Bone marrow smear; cell of interest centered in the field: 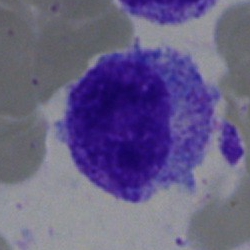

The cell shown is a progranulocyte.